Bone marrow aspirate smear.
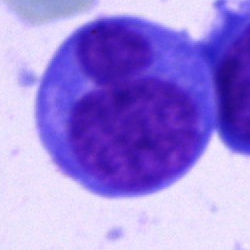

Cell = blast cell.